Bone marrow smear — 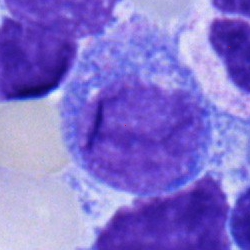

Classification: promyelocyte.